Bone marrow aspirate smear.
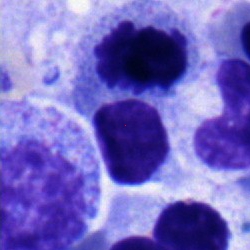 Classification = lymphocyte.